Bone marrow aspirate smear — 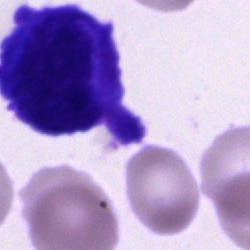

Q: What is shown here?
A: Unidentifiable cell.